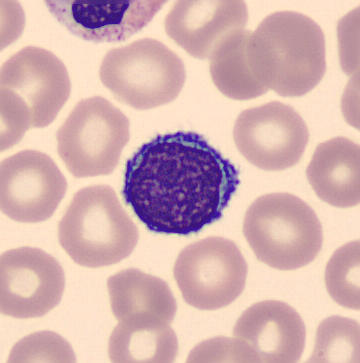
Specimen: peripheral blood film.
Morphological class: lymphocyte.